Field centered on one cell; image size 250×250; bone marrow aspirate smear: 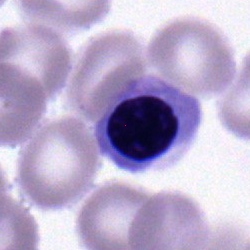

Q: What cell is this?
A: An erythroblast.